Bone marrow smear:
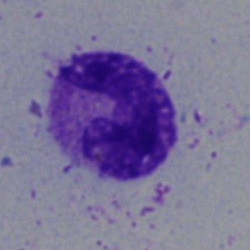

Morphology → band neutrophil.